Bone marrow aspirate smear.
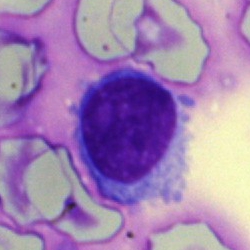
This is a lymphocyte.